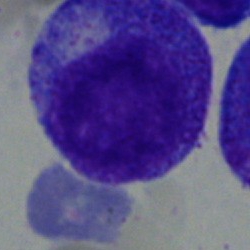Q: What is shown here?
A: This is a promyelocyte.